Bone marrow aspirate smear.
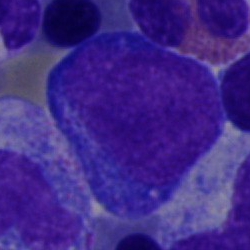Classification — proerythroblast.